Bone marrow aspirate smear — 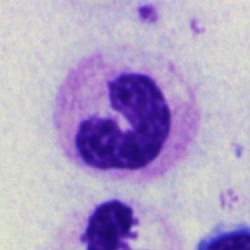

{"cell_type": "band neutrophil", "lineage": "myeloid"}